Bone marrow smear · 250×250 px: 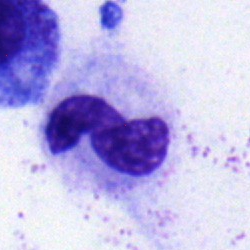
This is a band-form neutrophil.